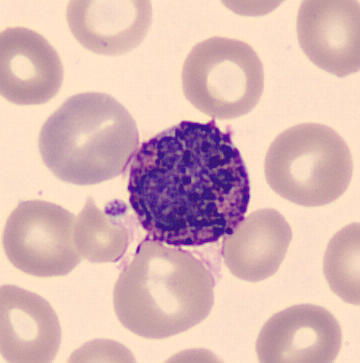
Specimen: peripheral blood film.
Morphological class: basophilic granulocyte.
Lineage: myeloid.